250 by 250 pixels. Bone marrow aspirate smear:
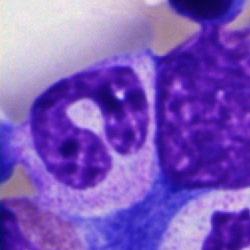 Morphological class = segmented neutrophil.